Bone marrow aspirate smear · single-cell crop · 40× oil immersion: 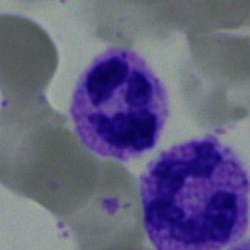Cell = segmented neutrophil.